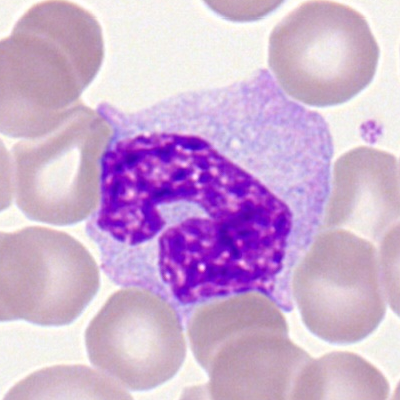 Morphological class = monocyte.